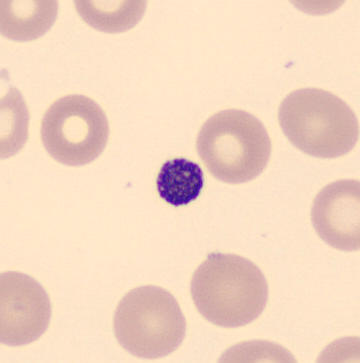
Peripheral blood smear.

Q: What is this?
A: Platelet (thrombocyte).